May-Grünwald-Giemsa stain · bone marrow aspirate smear: 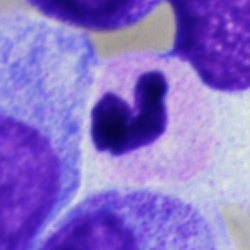

Cell: neutrophil (segmented).